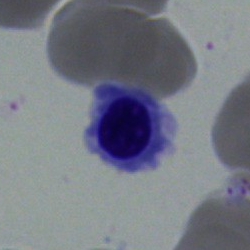

Showing a nucleated red blood cell.